Bone marrow aspirate smear — 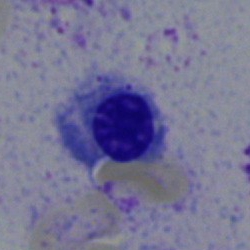An erythroblast.